Bone marrow smear: 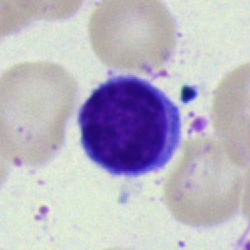 Morphological class — lymphocyte.